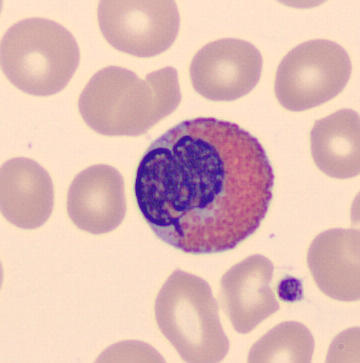
Cell — eosinophil.